Bone marrow aspirate smear. 40× oil immersion.
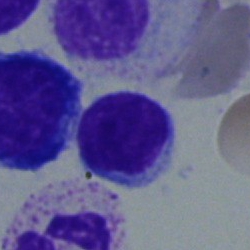Morphology consistent with a lymphocyte.